Bone marrow aspirate smear
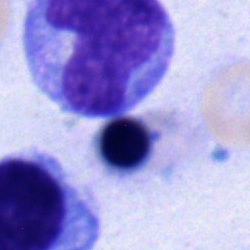 A nucleated red cell.